Bone marrow aspirate smear. Image size 250×250. Cropped around one cell.
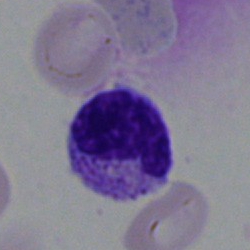
Q: What type of cell is this?
A: A band neutrophil.